Bone marrow smear; 40× oil immersion
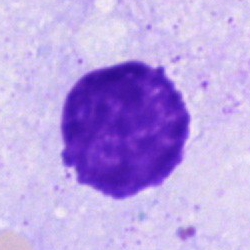Q: What is shown here?
A: Artifact.